Bone marrow aspirate smear · May-Grünwald-Giemsa/Pappenheim stain
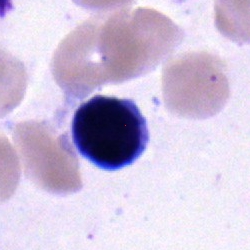
Morphological class — lymphocyte.